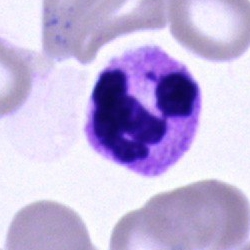 Specimen: bone marrow smear.
Classification: segmented neutrophil.
Lineage: myeloid.